Bone marrow smear. Image size 250×250 — 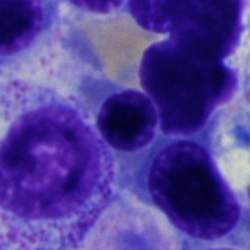 The classification is nucleated red cell.